Bone marrow aspirate smear — 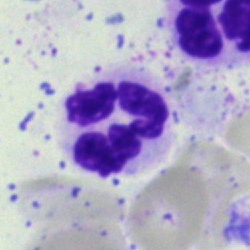

Cell type = polymorphonuclear neutrophil.